Bone marrow smear — 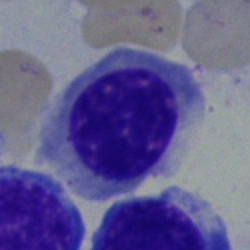 Cell — erythroblast.